Bone marrow aspirate smear: 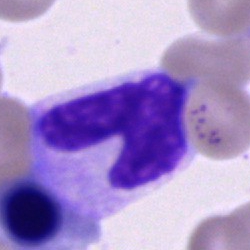 {"cell_type": "unidentifiable cell"}